Bone marrow smear · brightfield, 40× oil-immersion objective
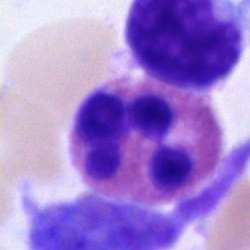Specimen: bone marrow smear.
Cell type: eosinophilic granulocyte.
Lineage: myeloid.